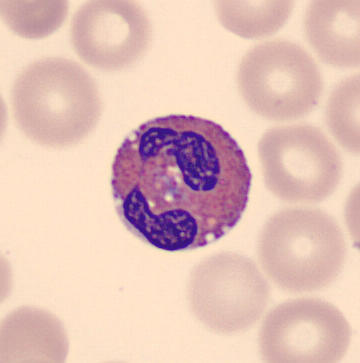

Impression → eosinophil.